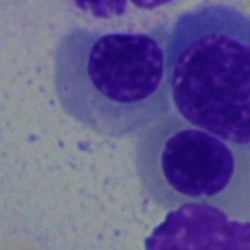
A nucleated red blood cell on a bone marrow smear.